Bone marrow aspirate smear
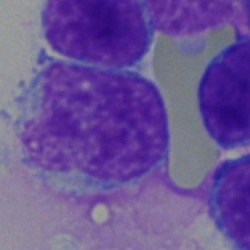
Morphology consistent with a lymphocyte.